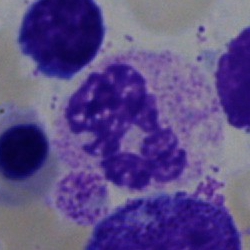
Showing a segmented neutrophil.